Field centered on one cell · bone marrow smear · image size 250×250
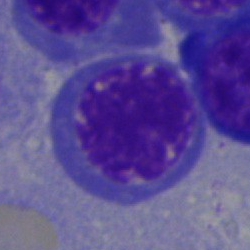Specimen: bone marrow aspirate smear.
Cell: erythroblast.
Lineage: erythroid.